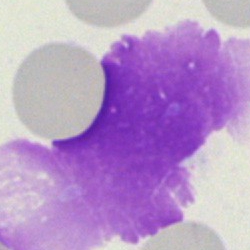

Q: What is shown here?
A: An artifact.